MGG-stained; bone marrow aspirate smear:
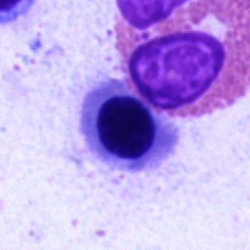Cell: nucleated red blood cell.